Peripheral blood smear · 100× oil immersion · Romanowsky stain: 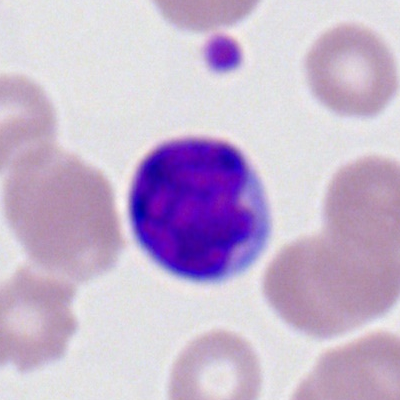

The cell shown is a lymphocyte.